Romanowsky-type stain; peripheral blood smear
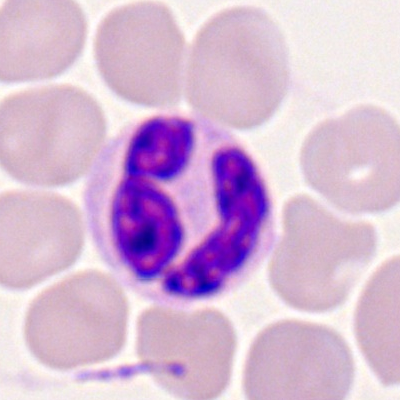

Q: What type of cell is this?
A: A neutrophil (segmented).